Bone marrow smear. 250 by 250 pixels.
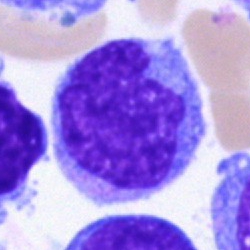

Monocyte.